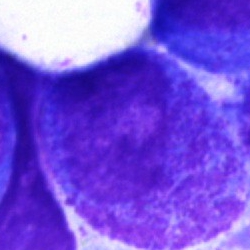 Specimen: bone marrow smear.
Classification: progranulocyte.